Bone marrow smear.
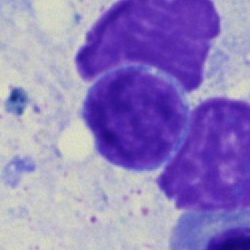

The cell is lymphocyte.